Bone marrow aspirate smear:
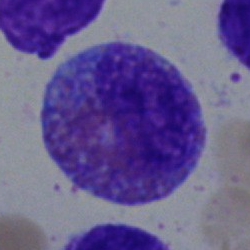 Cell at the center identified as an eosinophilic granulocyte.